Brightfield microscopy, 40× oil immersion; bone marrow aspirate smear: 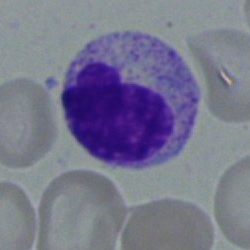
A myelocyte.